Bone marrow aspirate smear: 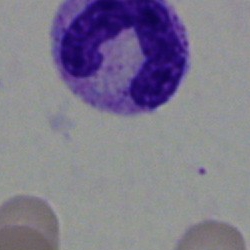

Classification = band neutrophil.